Brightfield, 40× oil-immersion objective; bone marrow smear:
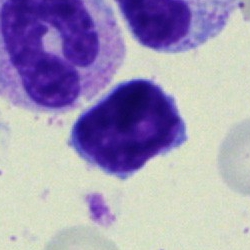Cell: lymphocyte.